Single-cell crop. Bone marrow smear. MGG-stained: 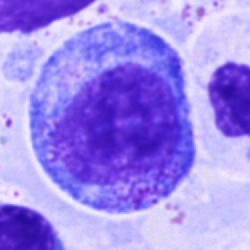

A promyelocyte.